Bone marrow smear
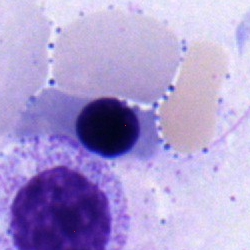 Classification — normoblast.